May-Grünwald-Giemsa stain. Bone marrow smear
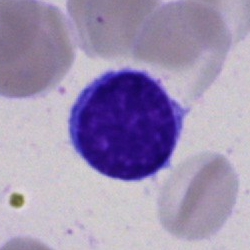
The cell is lymphocyte.